Pappenheim-stained · bone marrow smear.
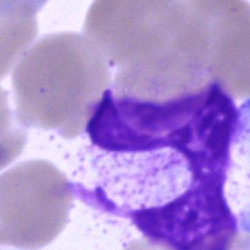

This is a polymorphonuclear neutrophil.